CellaVision DM96; peripheral blood film: 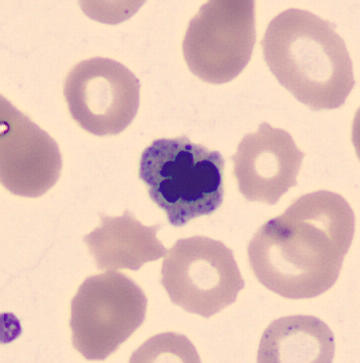Morphological class: erythroblast.